Peripheral blood film.
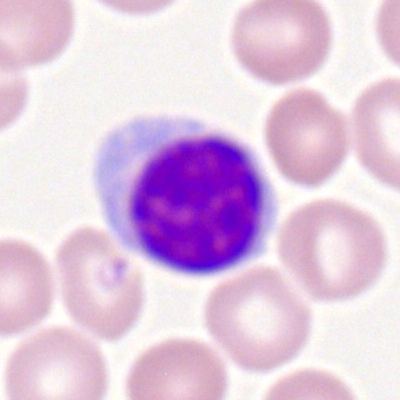

Specimen: peripheral blood film.
Morphological class: typical lymphocyte.
Lineage: lymphoid.